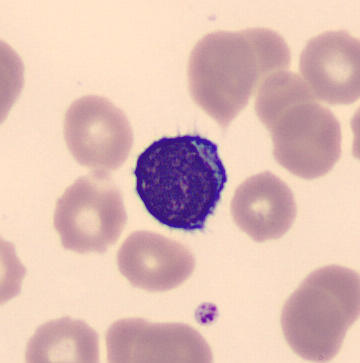 This is a lymphocyte.
Image: Peripheral blood film. Cell of interest centered in the field.